Bone marrow aspirate smear:
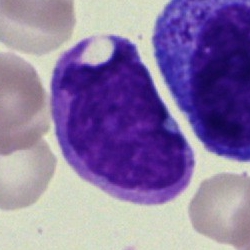Cell at the center identified as a monocyte.